May-Grünwald-Giemsa/Pappenheim stain · bone marrow smear — 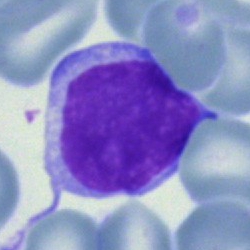{"cell_type": "lymphocyte", "lineage": "lymphoid"}